Peripheral blood smear.
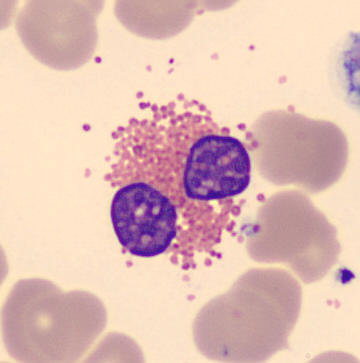 Specimen: peripheral blood smear.
Classification: eosinophilic granulocyte.